Bone marrow smear — 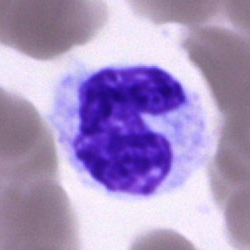Q: Identify the cell.
A: Monocyte.